Bone marrow smear: 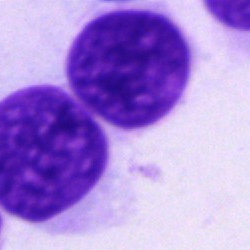
Q: What is shown here?
A: This is an artifact.